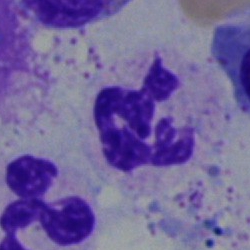 Classification: neutrophil (segmented).